Brightfield microscopy, 40× oil immersion. Bone marrow aspirate smear
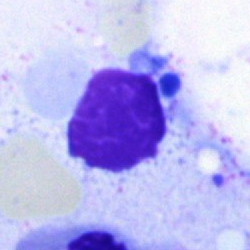 Morphological class: artefact.